Bone marrow aspirate smear
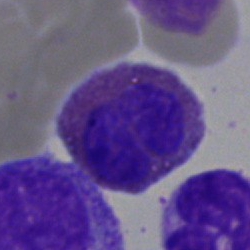

Morphology → eosinophil.